Single-cell crop; bone marrow smear:
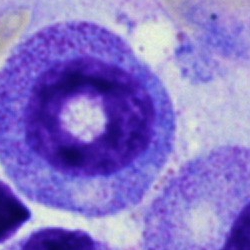 Cell at the center identified as a progranulocyte.